Bone marrow smear.
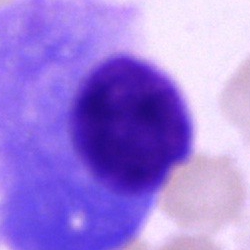 Morphology consistent with a plasma cell.